Bone marrow aspirate smear. Cell of interest centered in the field. Brightfield microscopy, 40× oil immersion:
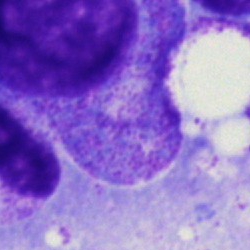
This is an artefact.